Brightfield, 40× oil-immersion objective · bone marrow aspirate smear
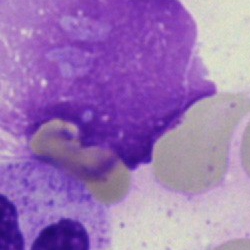Cell at the center identified as an artefact.